Bone marrow aspirate smear: 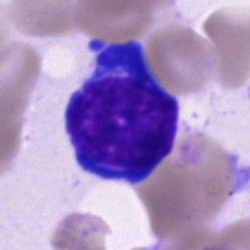
Q: What cell is this?
A: A nucleated red blood cell.